Single-cell crop · bone marrow smear — 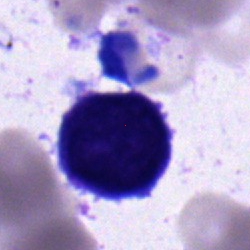
A blast cell.